40× oil immersion. Bone marrow smear:
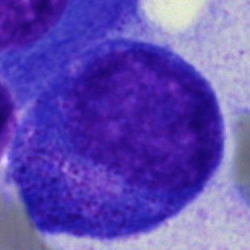Morphology → promyelocyte.